Bone marrow smear; May-Grünwald-Giemsa/Pappenheim stain.
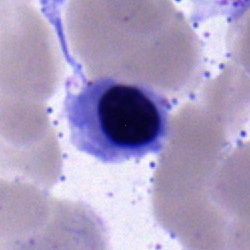 Impression — erythroblast.